Peripheral blood smear — 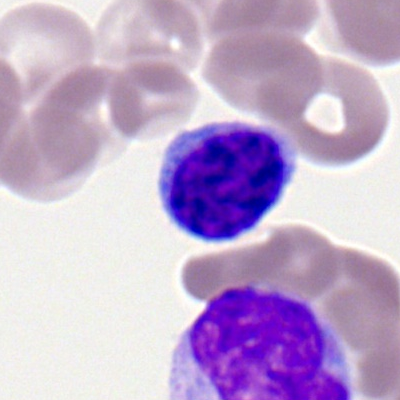Morphological class: lymphocyte.